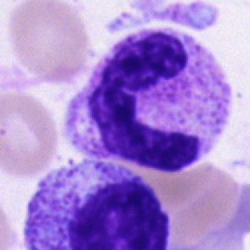Morphology → band neutrophil.